Bone marrow aspirate smear
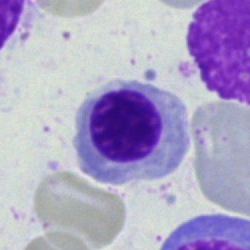
Morphological class = normoblast.